Bone marrow aspirate smear — 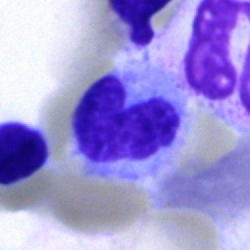

A stab cell.